Bone marrow aspirate smear; brightfield microscopy, 40× oil immersion
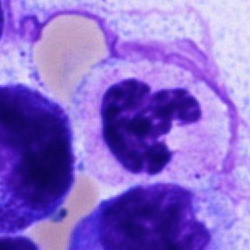 Q: What type of cell is this?
A: A neutrophil (segmented).